Bone marrow aspirate smear.
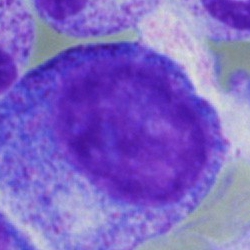
The cell shown is a progranulocyte.